Peripheral blood smear:
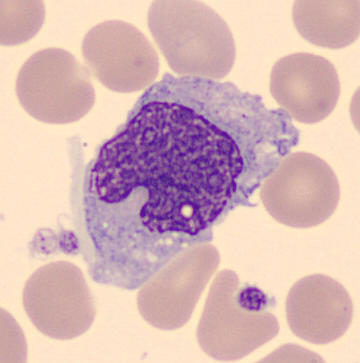Cell type: monocyte.